Bone marrow aspirate smear
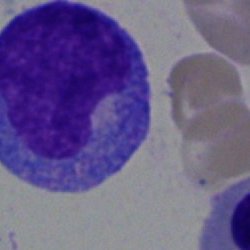

Progranulocyte.